Image size 250×250; brightfield microscopy, 40× oil immersion; bone marrow smear: 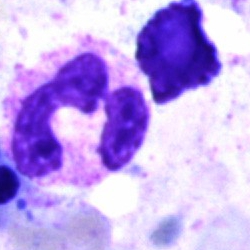

Impression — segmented neutrophil.